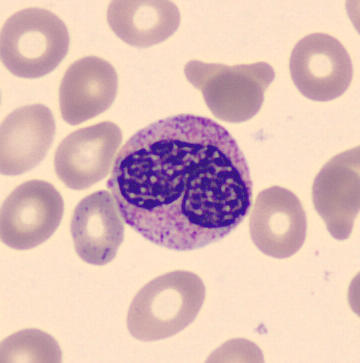
Image: Peripheral blood film · CellaVision DM96 · single-cell crop.

Morphology consistent with a metamyelocyte.